Bone marrow smear.
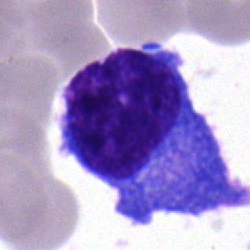 Cell — plasmacyte.